Image size 250×250. 40× objective, oil immersion. Bone marrow aspirate smear
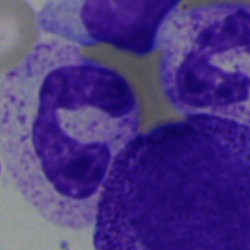

Neutrophil (segmented).